Single-cell crop; image size 250×250; bone marrow aspirate smear: 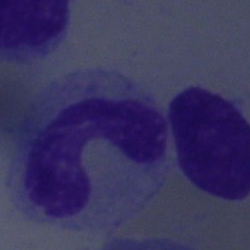 Stab cell.